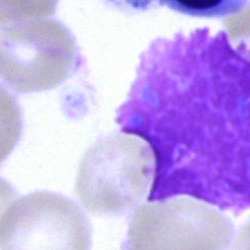

Classification — artifact.